Peripheral blood smear · brightfield, 100× oil-immersion objective · cell of interest centered in the field
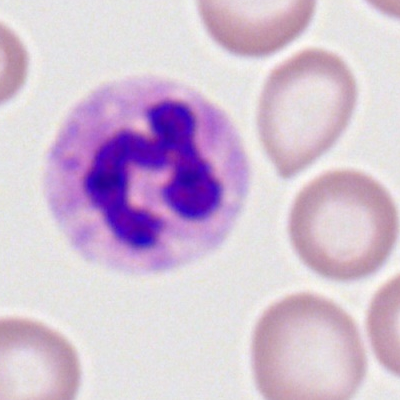
Specimen: peripheral blood film.
Cell: polymorphonuclear neutrophil.